Peripheral blood smear; Romanowsky stain: 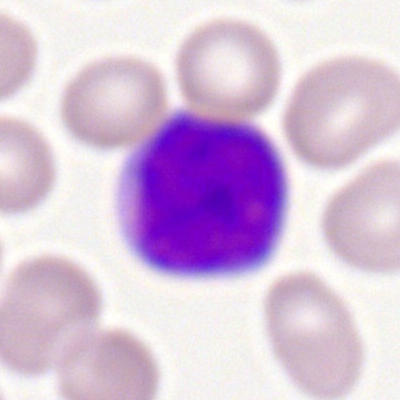

Q: What type of cell is this?
A: It is a lymphocyte.